Bone marrow aspirate smear:
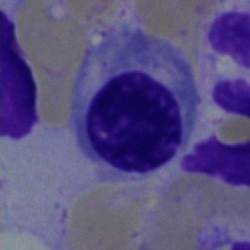
{"cell_type": "erythroblast", "lineage": "erythroid"}